40× objective, oil immersion. Bone marrow smear
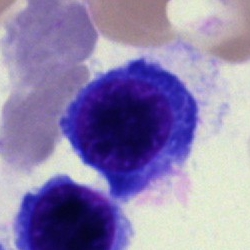 Classification — nucleated red cell.